Bone marrow aspirate smear — 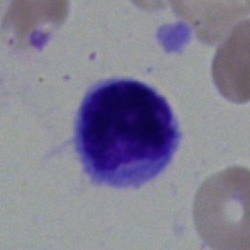Impression — lymphocyte.